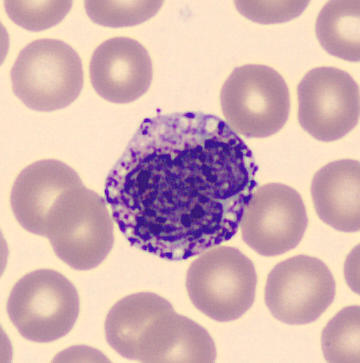Image: Peripheral blood film.

This is a basophil.